Single-cell crop. Bone marrow smear — 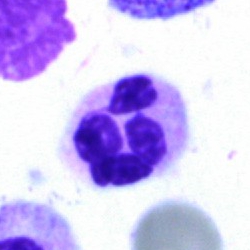 Polymorphonuclear neutrophil.